Peripheral blood film. 400 by 400 pixels: 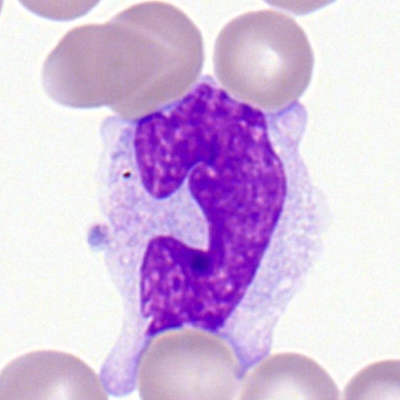 Morphology → monocyte.